250×250 px. Bone marrow smear. Cell of interest centered in the field: 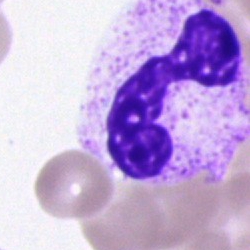

This is a neutrophil (segmented).